Cropped around one cell; bone marrow aspirate smear: 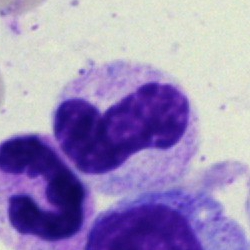
Stab cell.